Bone marrow aspirate smear — 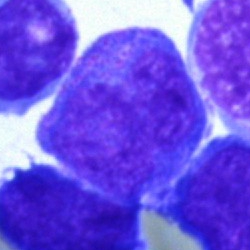
Showing a blast.